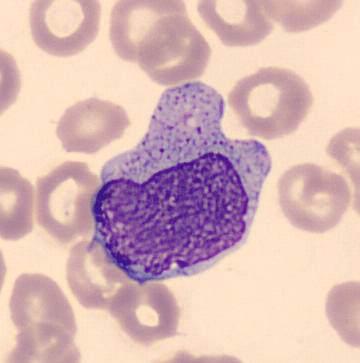Impression — monocyte.